Bone marrow aspirate smear
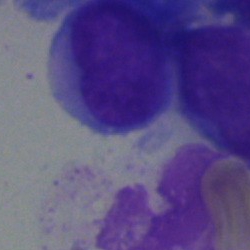
Specimen: bone marrow smear.
Cell type: lymphocyte.